Bone marrow smear. Brightfield, 40× oil-immersion objective. Cell of interest centered in the field.
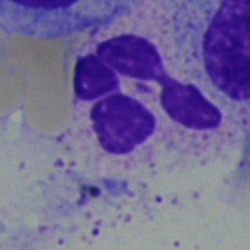
Cell at the center identified as a polymorphonuclear neutrophil.